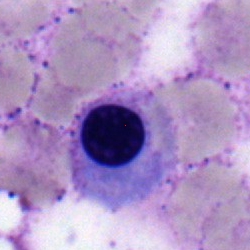
A nucleated red cell on a bone marrow smear.